Bone marrow smear
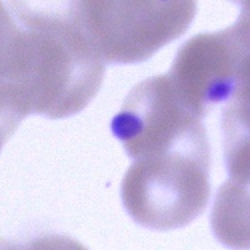
The classification is artefact.